Cell of interest centered in the field. Bone marrow aspirate smear
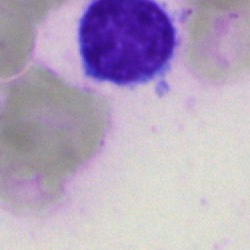 Q: Identify the cell.
A: It is a lymphocyte.